400×400 · peripheral blood film — 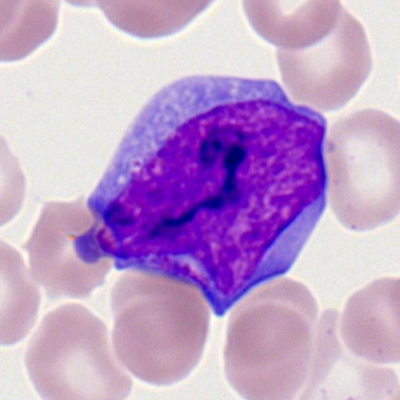
Q: What is the morphological classification of this cell?
A: It is a myeloid blast.